May-Grünwald-Giemsa stain · bone marrow aspirate smear · 40× objective, oil immersion
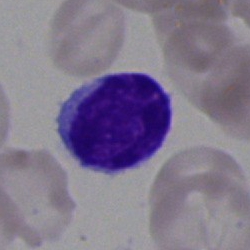Morphology — lymphocyte.